Single-cell crop · MGG-stained · bone marrow aspirate smear: 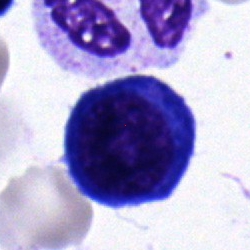
Specimen: bone marrow smear.
Classification: nucleated red blood cell.